Bone marrow smear · 250×250 px · MGG-stained:
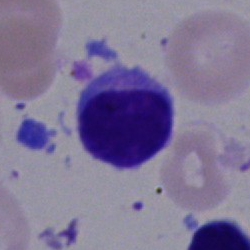 The cell shown is a lymphocyte.